Image size 250×250. Bone marrow smear — 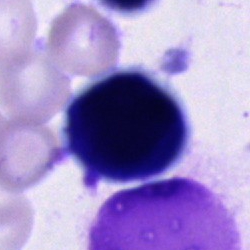
Q: What cell is this?
A: Unidentifiable cell.